Bone marrow smear:
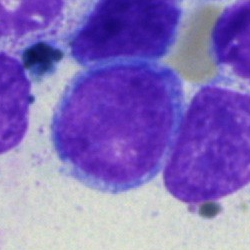 Q: What type of cell is this?
A: Blast cell.